Bone marrow aspirate smear — 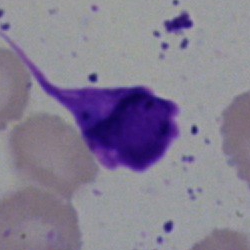Q: What is shown here?
A: It is an artefact.